M8 digital microscope (Precipoint), 100× oil immersion. 400×400. Peripheral blood film — 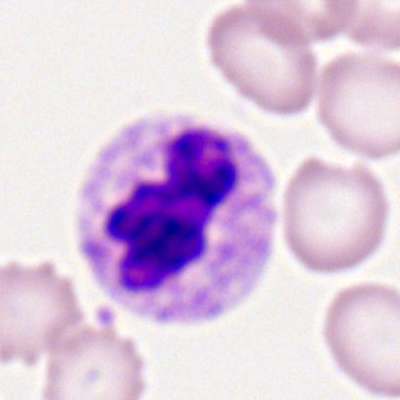 A segmented neutrophil.